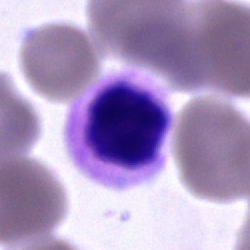A polymorphonuclear neutrophil.